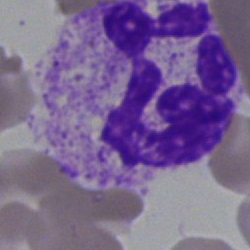
Cell = polymorphonuclear neutrophil.